Bone marrow aspirate smear · cropped around one cell — 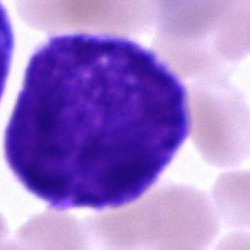
Morphology → blast.